Bone marrow smear; brightfield microscopy, 40× oil immersion; field centered on one cell.
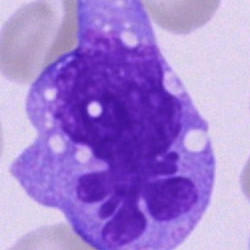 The classification is monocyte.